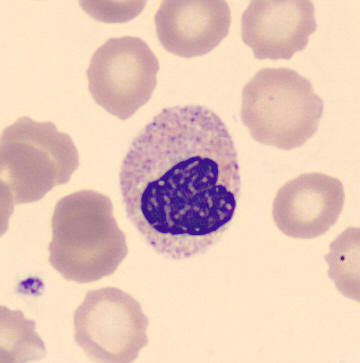 Specimen: peripheral blood smear.
Cell: stab cell.
Lineage: myeloid.